250×250. Cell of interest centered in the field. Bone marrow smear:
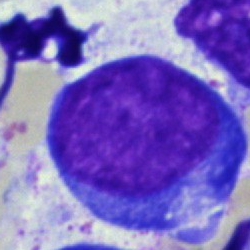

Specimen: bone marrow smear.
Cell: pronormoblast.